Bone marrow aspirate smear. 250×250: 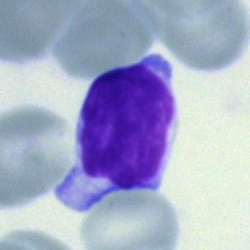

The classification is lymphocyte.